Bone marrow smear:
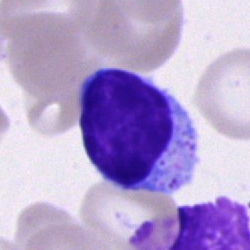Morphology — lymphocyte.